Bone marrow aspirate smear. Brightfield, 40× oil-immersion objective — 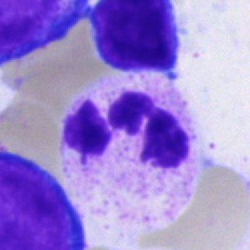{"cell_type": "segmented neutrophil"}